Bone marrow smear; May-Grünwald-Giemsa/Pappenheim stain
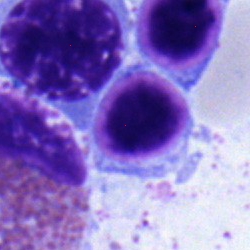Showing a nucleated red blood cell.